250×250; bone marrow smear
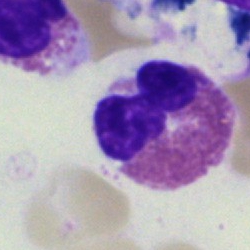 Specimen: bone marrow aspirate smear.
Cell: eosinophilic granulocyte.
Lineage: myeloid.